Bone marrow smear
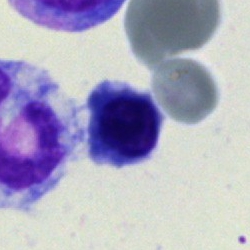

{"cell_type": "lymphocyte", "lineage": "lymphoid"}